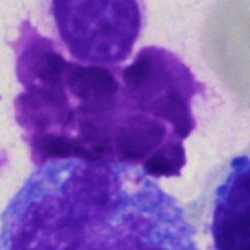
This is an artifact.